Bone marrow aspirate smear. MGG-stained — 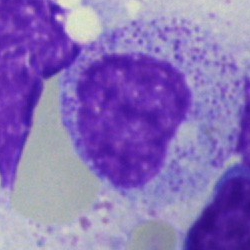
Q: Which cell type is shown here?
A: This is a myelocyte.